Bone marrow smear · May-Grünwald-Giemsa stain · cell of interest centered in the field.
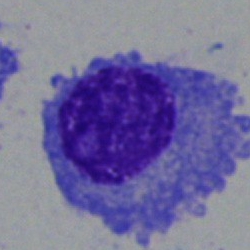This is a plasmacyte.